Bone marrow smear: 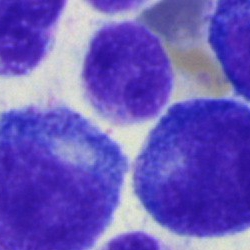 Specimen: bone marrow aspirate smear.
Classification: promyelocyte.
Lineage: myeloid.